May-Grünwald-Giemsa/Pappenheim stain · cropped around one cell · bone marrow smear:
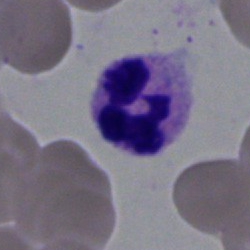 Showing a neutrophil (segmented).